Bone marrow smear · 250 by 250 pixels · cropped around one cell:
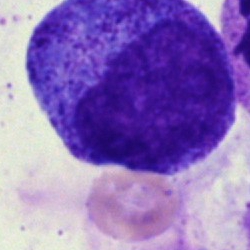

The cell type is promyelocyte.